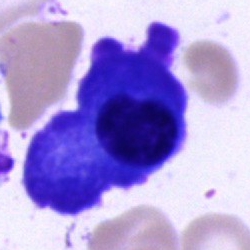
A plasma cell on a bone marrow smear.